Bone marrow smear; image size 250×250 — 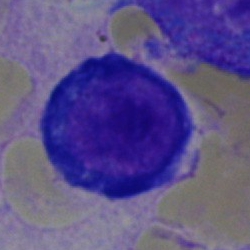Cell type — pronormoblast.